Bone marrow aspirate smear — 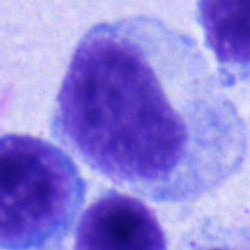Q: What is shown here?
A: Myelocyte.